Bone marrow smear:
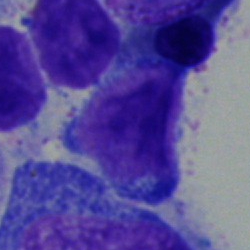
Morphological class: lymphocyte.